Bone marrow aspirate smear · 250×250:
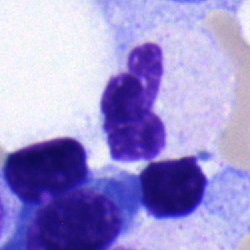 The classification is polymorphonuclear neutrophil.